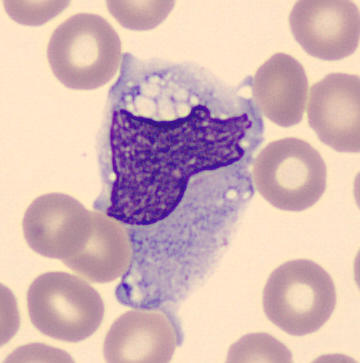 Image: Peripheral blood film. The cell type is monocyte.